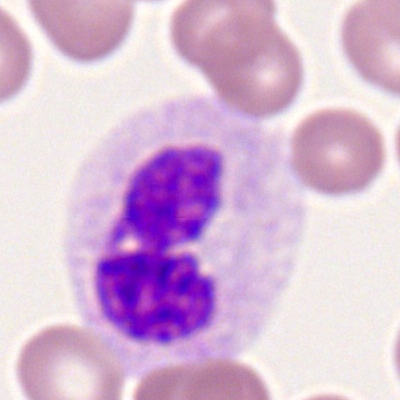{"cell_type": "neutrophil (segmented)", "lineage": "myeloid"}